Bone marrow smear: 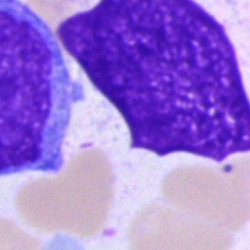
The classification is artifact.